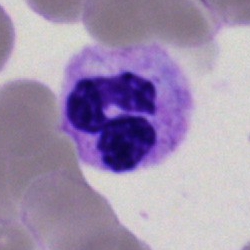

Q: What type of cell is this?
A: It is a polymorphonuclear neutrophil.